250×250 px; MGG-stained; bone marrow aspirate smear:
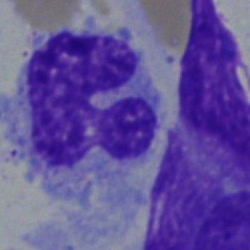The classification is monocyte.